Bone marrow smear · 250 by 250 pixels — 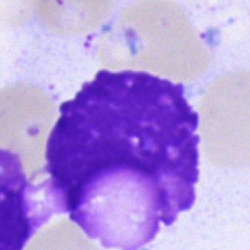

Morphology consistent with an artifact.